Bone marrow aspirate smear — 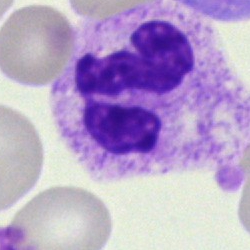 Specimen: bone marrow smear.
Cell type: neutrophil (segmented).